250×250. Bone marrow smear. Brightfield microscopy, 40× oil immersion: 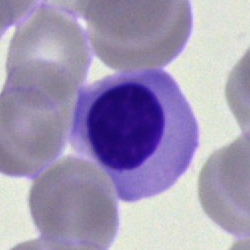

Impression → nucleated red blood cell.